Bone marrow aspirate smear — 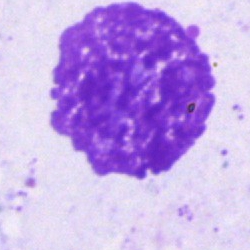

The classification is artifact.